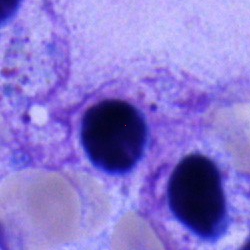

Q: What is the morphological classification of this cell?
A: Lymphocyte.